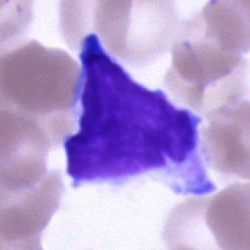

Q: Identify the cell.
A: This is an unidentifiable cell.